Peripheral blood film · Romanowsky-stained · field centered on one cell: 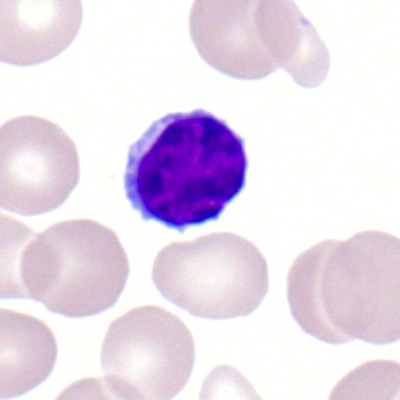Cell at the center identified as a typical lymphocyte.